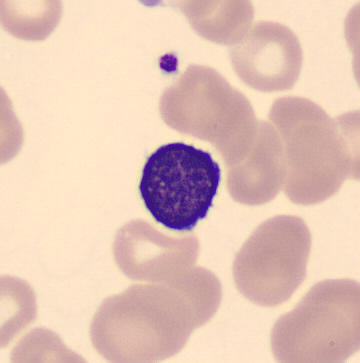
The morphological class is lymphocyte. CellaVision DM96 digital cell image · peripheral blood film.